Bone marrow smear — 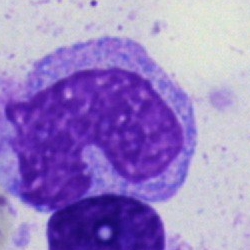 Showing a monocyte.